Peripheral blood film. Image size 400×400. 100× oil immersion, 14.14 px/µm.
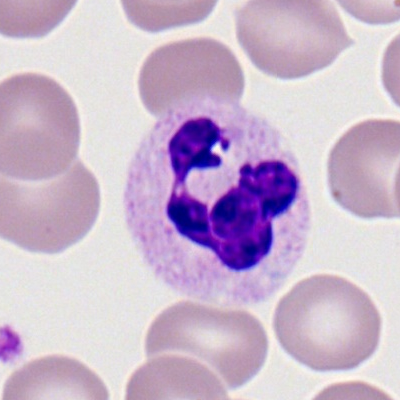

The cell type is polymorphonuclear neutrophil.